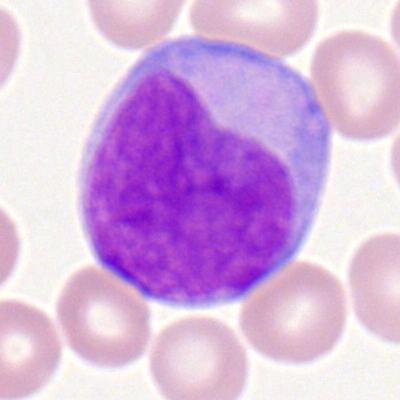

Peripheral blood film, cell at the center — myeloid blast.